Bone marrow smear: 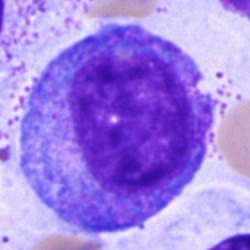
Progranulocyte.